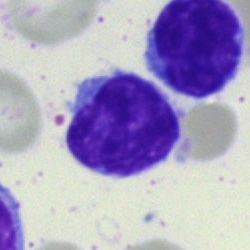Specimen: bone marrow smear.
Classification: lymphocyte.
Lineage: lymphoid.